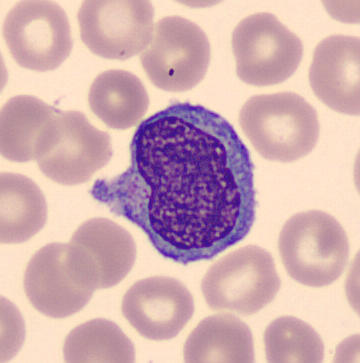 Q: What type of cell is this?
A: Monocyte.
Peripheral blood film.